250×250 px. Bone marrow smear:
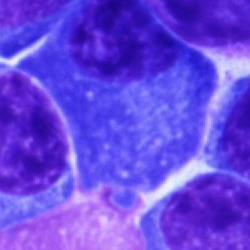
Specimen: bone marrow smear.
Morphological class: plasma cell.
Lineage: lymphoid.